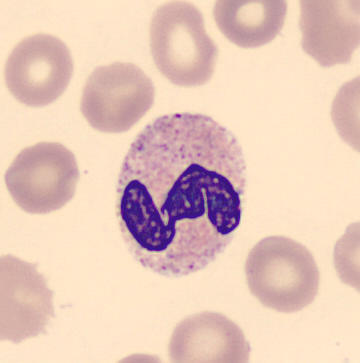{"cell_type": "neutrophil (segmented)", "lineage": "myeloid"}

Acquisition: Peripheral blood film.